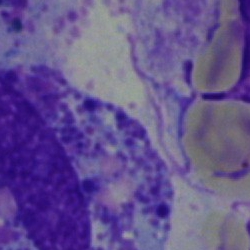
Classification — other cell type.